Peripheral blood film: 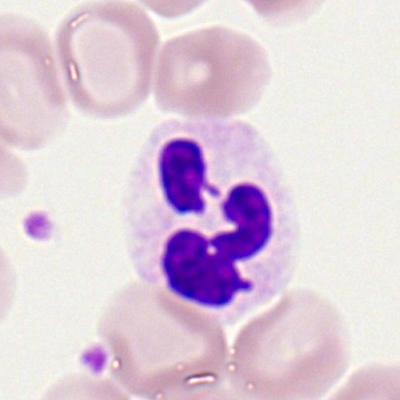

Morphological class = segmented neutrophil.